Bone marrow aspirate smear · brightfield microscopy, 40× oil immersion — 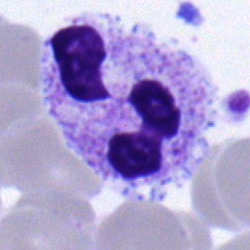

{"cell_type": "polymorphonuclear neutrophil"}